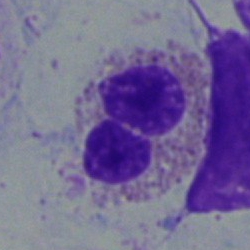Impression — eosinophilic granulocyte.